Bone marrow smear
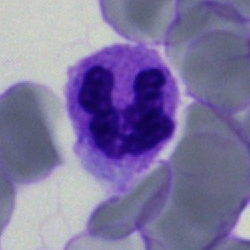 Segmented neutrophil.